Bone marrow smear:
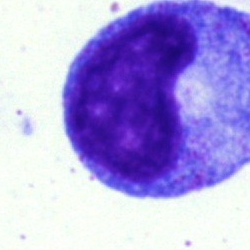{"cell_type": "promyelocyte"}